Bone marrow smear; field centered on one cell: 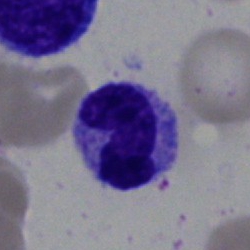Impression — stab cell.